250×250 · bone marrow smear.
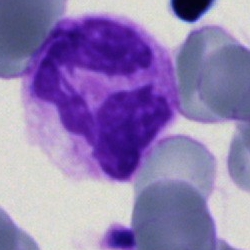

Morphological class: polymorphonuclear neutrophil.